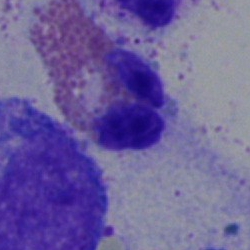
Classification — eosinophilic granulocyte.